Cell of interest centered in the field; bone marrow smear.
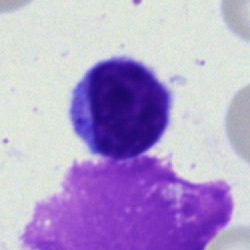The cell shown is a lymphocyte.